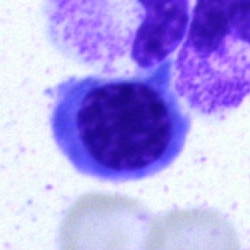

Morphology consistent with a normoblast.